Bone marrow smear — 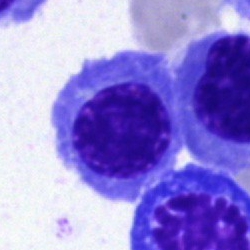
Cell — nucleated red blood cell.